Bone marrow smear — 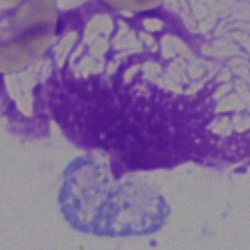 Q: What is shown here?
A: Artifact.